Bone marrow smear. Field centered on one cell
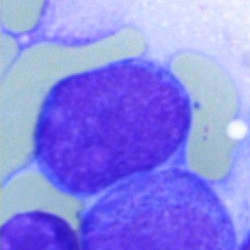Impression — blast.